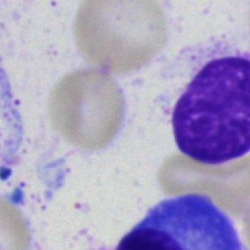 Single-cell crop from a bone marrow smear: artefact.